Bone marrow aspirate smear · image size 250×250
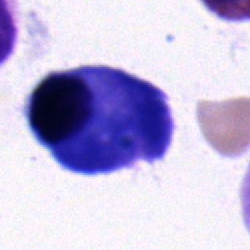Cell type — plasmacyte.